Bone marrow smear:
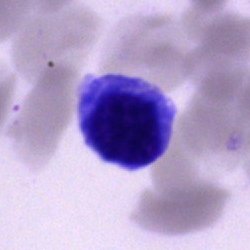{"cell_type": "lymphocyte"}